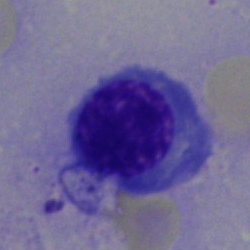 Morphology — nucleated red blood cell.